40× objective, oil immersion · bone marrow smear: 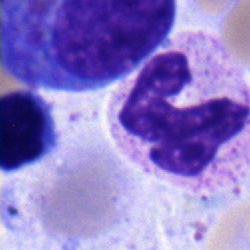 Q: Identify the cell.
A: It is a lymphocyte.